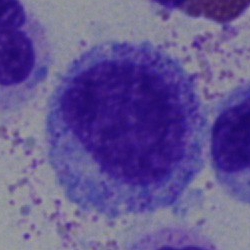Impression — progranulocyte.